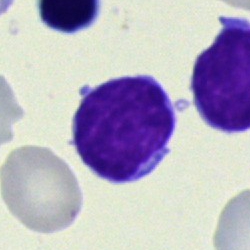 Morphological class: lymphocyte.